40× objective, oil immersion. Bone marrow smear: 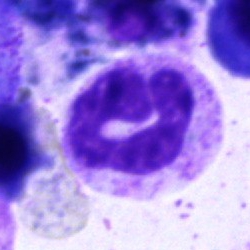

Cell type = band neutrophil.